Bone marrow aspirate smear:
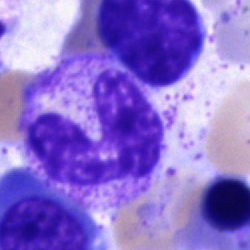 Q: What type of cell is this?
A: It is a band-form neutrophil.